Bone marrow smear
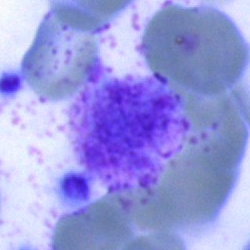Classification = artifact.